May-Grünwald-Giemsa stain; bone marrow smear: 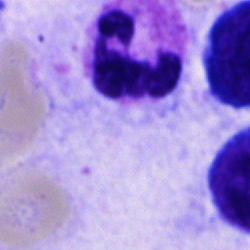

Q: What is the morphological classification of this cell?
A: It is a neutrophil (segmented).